MGG-stained. Bone marrow aspirate smear.
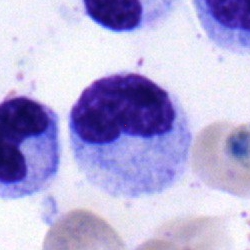 Cell at the center identified as a metamyelocyte.